Bone marrow aspirate smear — 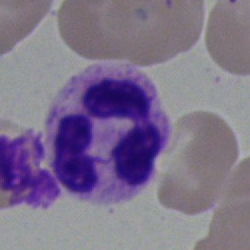 Classification: neutrophil (segmented).